Bone marrow smear:
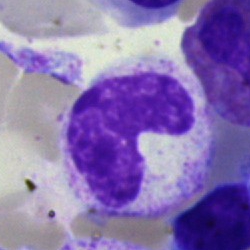Morphology consistent with a stab cell.